Bone marrow aspirate smear. 250 by 250 pixels:
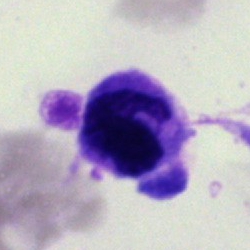This is an artifact.